Bone marrow smear
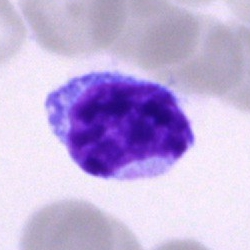 Q: What cell is this?
A: Lymphocyte.